Bone marrow smear
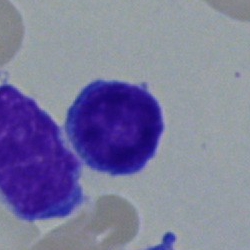Showing a lymphocyte.